Bone marrow aspirate smear:
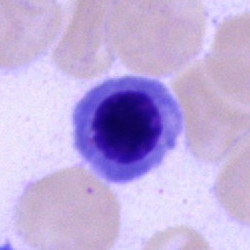 Erythroblast.